Bone marrow smear
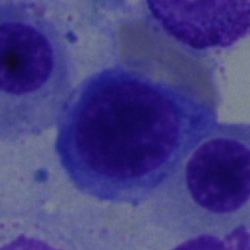

A nucleated red blood cell.